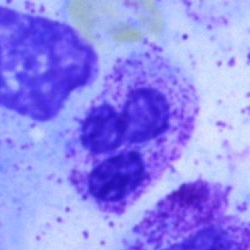

Q: Identify the cell.
A: A segmented neutrophil.